May-Grünwald-Giemsa/Pappenheim stain. Bone marrow smear:
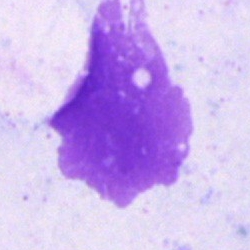

The cell shown is an artefact.